Bone marrow aspirate smear
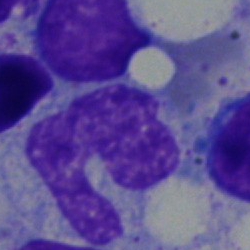 Q: What type of cell is this?
A: Monocyte.